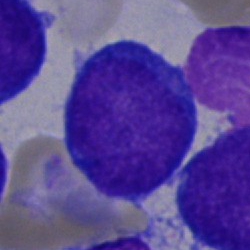 Morphology consistent with a blast.